Bone marrow smear; May-Grünwald-Giemsa stain: 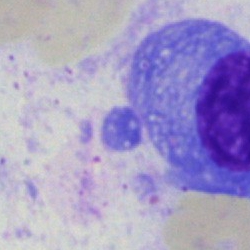
Morphological class: plasma cell.